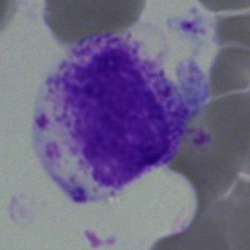 Bone marrow smear showing a myelocyte.